Peripheral blood smear — 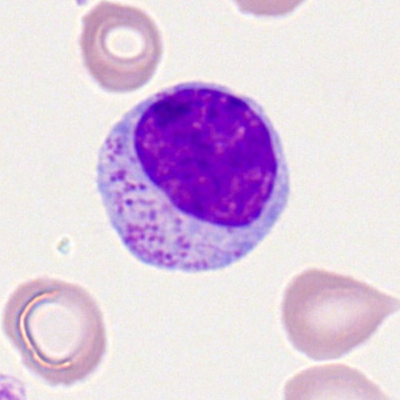 Cell at the center identified as a typical lymphocyte.